Bone marrow smear; brightfield, 40× oil-immersion objective
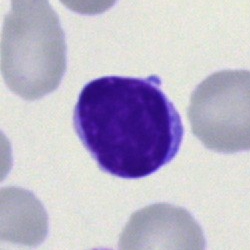 Impression → lymphocyte.